Field centered on one cell · peripheral blood smear.
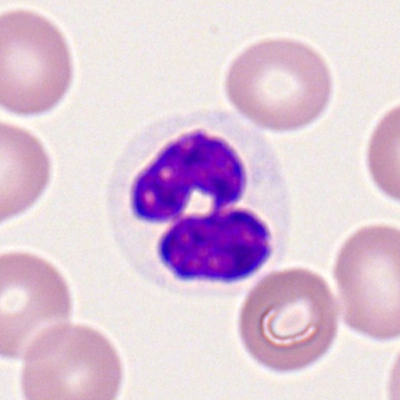
Morphology — neutrophil (segmented).